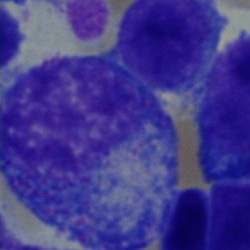
Cell = progranulocyte.